Bone marrow aspirate smear: 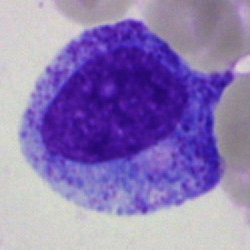

{"cell_type": "promyelocyte", "lineage": "myeloid"}